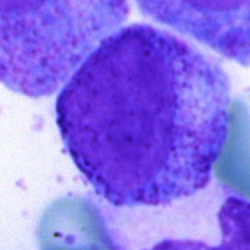Cell = promyelocyte.